Bone marrow smear · May-Grünwald-Giemsa/Pappenheim stain:
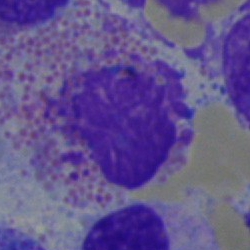
An eosinophilic granulocyte.